Bone marrow smear: 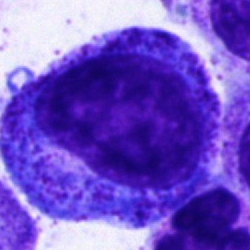

Cell type — progranulocyte.